Bone marrow smear; Pappenheim-stained; 250×250 px — 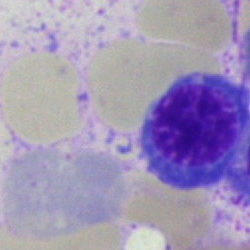

The cell shown is an erythroblast.